Bone marrow aspirate smear.
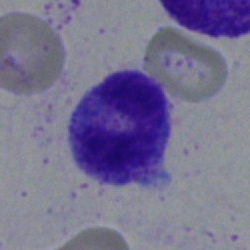
Q: Which cell type is shown here?
A: This is a polymorphonuclear neutrophil.